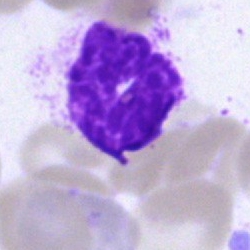 Cell at the center identified as an artifact.